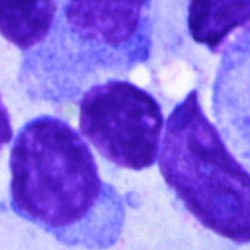Cell at the center identified as an artifact.